250×250 · 40× oil immersion · bone marrow aspirate smear.
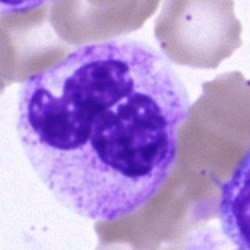 Classification = eosinophilic granulocyte.